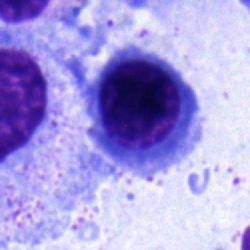
Morphological class = nucleated red blood cell.